Cell of interest centered in the field; bone marrow aspirate smear: 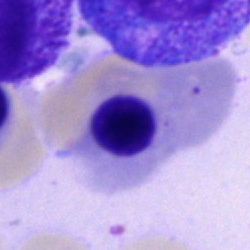 Morphological class = nucleated red cell.